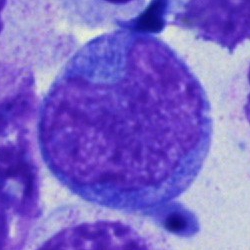

The cell shown is a blast.